Peripheral blood film
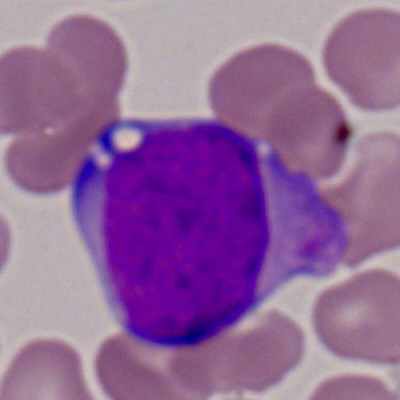

Myeloid blast.